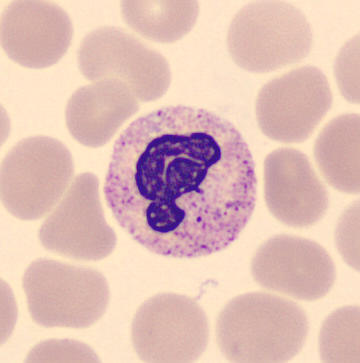

The morphological class is band neutrophil.